Bone marrow smear.
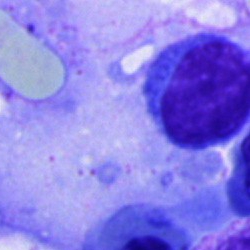
Cell type: plasmacyte.